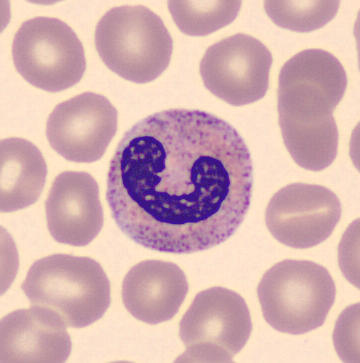
Preparation: Peripheral blood smear.
Q: What type of cell is this?
A: It is a band-form neutrophil.